Bone marrow smear: 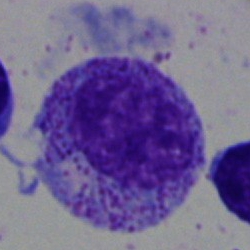Classification: myelocyte.